Bone marrow aspirate smear; 250 by 250 pixels; May-Grünwald-Giemsa/Pappenheim stain: 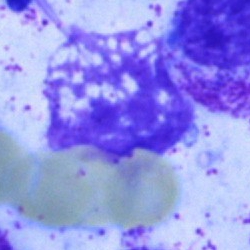
Morphology → artefact.